May-Grünwald-Giemsa/Pappenheim stain; bone marrow smear:
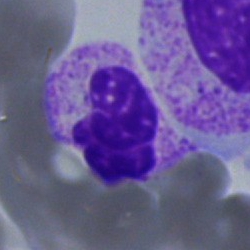 The cell type is segmented neutrophil.